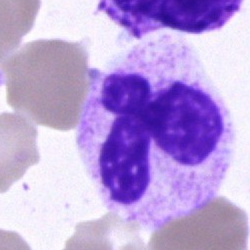 Cell type = neutrophil (segmented).